Pappenheim-stained; 40× oil immersion; bone marrow smear.
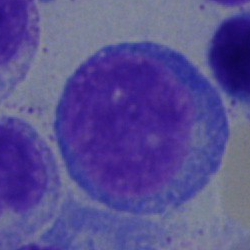
Morphological class = blast.